40× oil immersion · bone marrow aspirate smear.
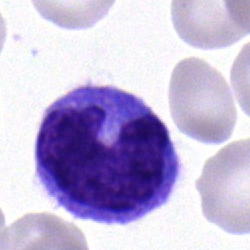{"cell_type": "monocyte", "lineage": "myeloid"}